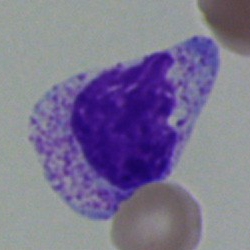

Q: What is shown here?
A: Myelocyte.